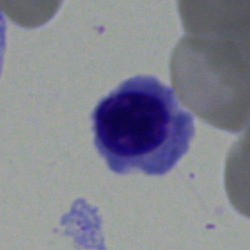

{"cell_type": "nucleated red cell"}